Pappenheim-stained · bone marrow aspirate smear:
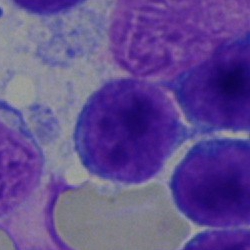The classification is lymphocyte.